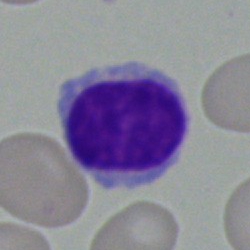 Specimen: bone marrow smear.
Cell type: lymphocyte.